250 by 250 pixels · bone marrow smear
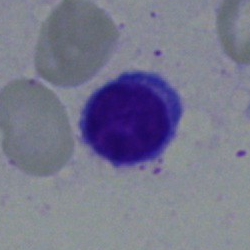Classification = lymphocyte.